Image size 250×250 · bone marrow aspirate smear — 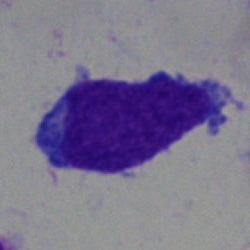

Morphological class = lymphocyte.